Bone marrow smear: 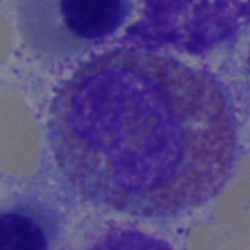Showing an eosinophil.